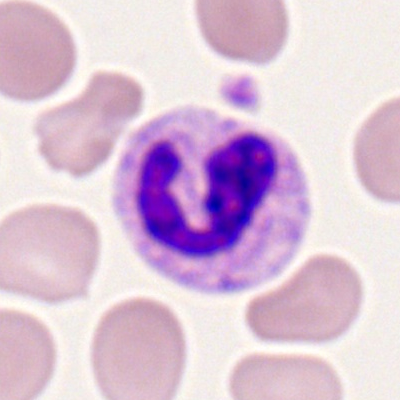

Impression — neutrophil (segmented).